Bone marrow aspirate smear. MGG-stained.
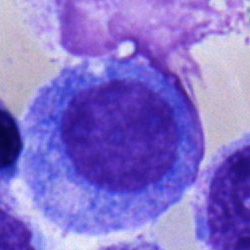
Cell type = promyelocyte.